Image size 250×250 · bone marrow aspirate smear · MGG-stained.
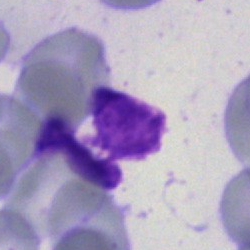
Cell at the center identified as an artefact.